Field centered on one cell · bone marrow aspirate smear:
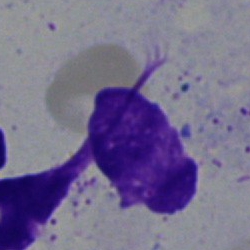 This is an artifact.